Bone marrow aspirate smear · single-cell crop — 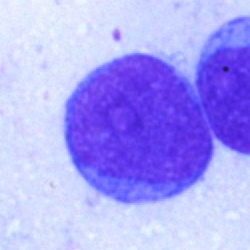Morphology — blast cell.